250 by 250 pixels. Bone marrow aspirate smear. 40× oil immersion — 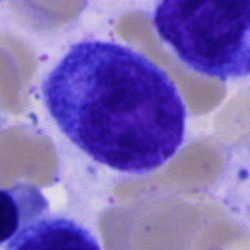Impression → promyelocyte.